Romanowsky stain; peripheral blood film: 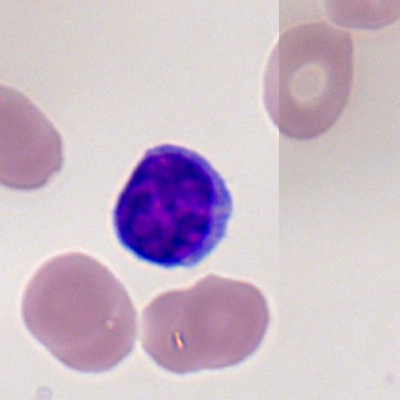
Specimen: peripheral blood smear.
Cell type: lymphocyte.
Lineage: lymphoid.